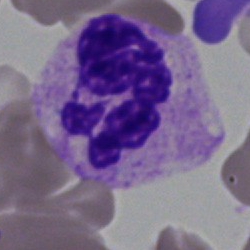 {"cell_type": "neutrophil (segmented)"}